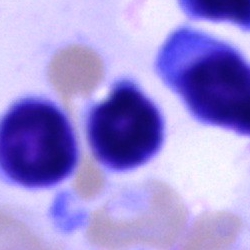 Q: What cell is this?
A: It is a lymphocyte.